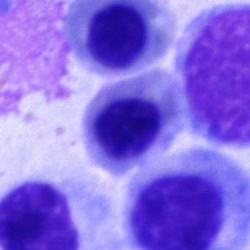 Impression → erythroblast.